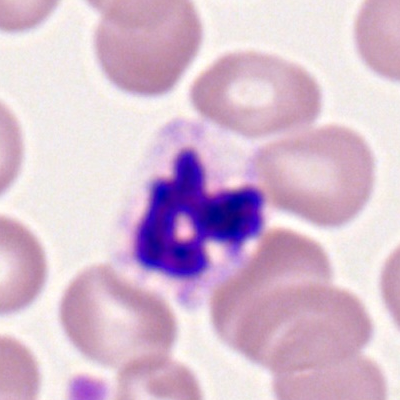
Q: Identify the cell.
A: It is a neutrophil (segmented).